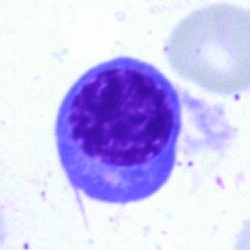 Classification: normoblast.